May-Grünwald-Giemsa stain · bone marrow smear
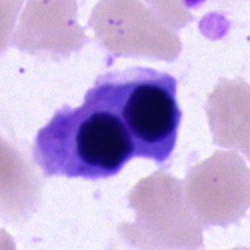
Cell type — nucleated red blood cell.